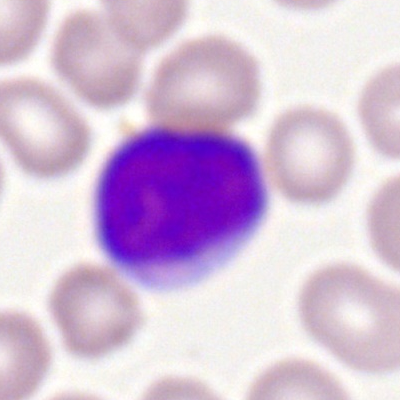Specimen: peripheral blood smear.
Cell: myeloblast.
Lineage: myeloid.